Bone marrow smear
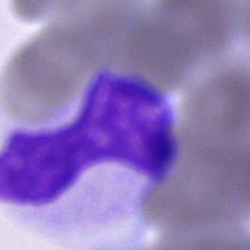This is an unidentifiable cell.